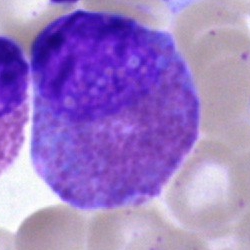

Bone marrow aspirate smear, cell at the center — eosinophilic granulocyte.